Peripheral blood smear. 100× oil immersion. Romanowsky-stained — 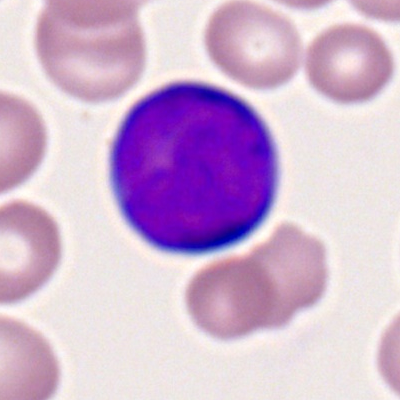Myeloid blast.